Bone marrow aspirate smear · cell of interest centered in the field · Pappenheim-stained:
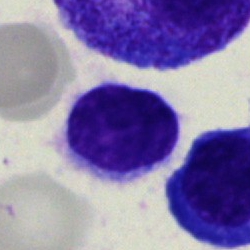 Specimen: bone marrow aspirate smear.
Cell: hairy cell.
Lineage: lymphoid.